Cropped around one cell · bone marrow smear — 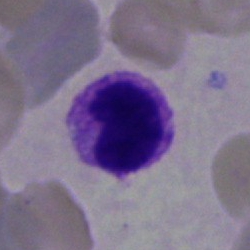Morphology → basophil.